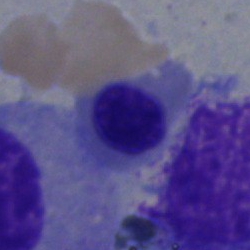
The cell shown is an erythroblast.